Cropped around one cell; bone marrow aspirate smear; image size 250×250:
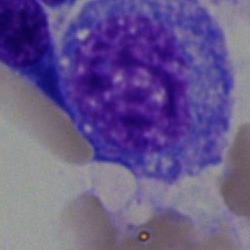
Showing a progranulocyte.